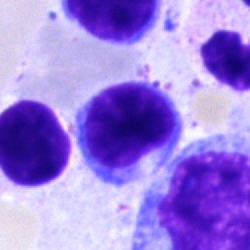
{"cell_type": "lymphocyte", "lineage": "lymphoid"}